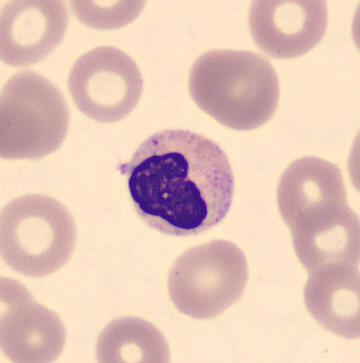 Cell at the center identified as a band neutrophil.